Bone marrow smear:
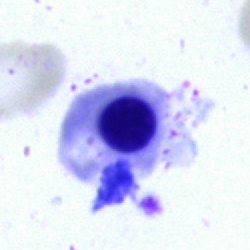 The classification is nucleated red blood cell.